250 by 250 pixels; bone marrow aspirate smear; brightfield, 40× oil-immersion objective.
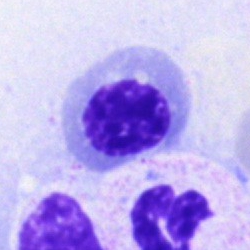Q: What is the morphological classification of this cell?
A: This is an erythroblast.